Bone marrow smear; MGG-stained.
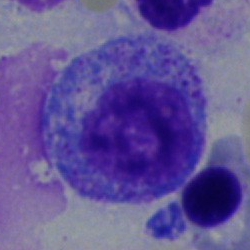
Cell at the center identified as a progranulocyte.